Bone marrow smear · cropped around one cell
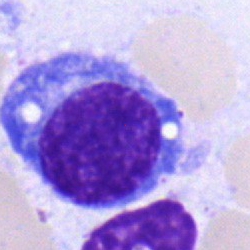 A plasma cell.